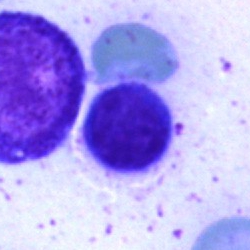
Specimen: bone marrow aspirate smear.
Classification: lymphocyte.
Lineage: lymphoid.